Bone marrow aspirate smear: 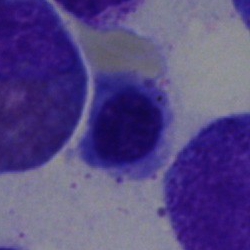 Specimen: bone marrow aspirate smear.
Cell type: nucleated red blood cell.
Lineage: erythroid.